40× oil immersion; bone marrow smear.
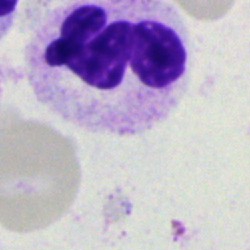 Q: What is shown here?
A: A polymorphonuclear neutrophil.